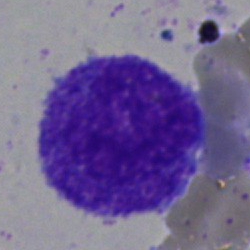 Specimen: bone marrow aspirate smear.
Cell type: progranulocyte.
Lineage: myeloid.